Bone marrow smear — 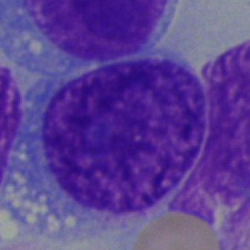 Q: Which cell type is shown here?
A: It is a blast.